Bone marrow aspirate smear · single-cell crop — 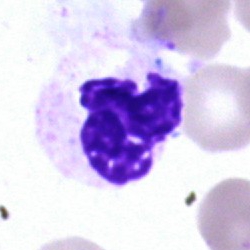Q: What type of cell is this?
A: A segmented neutrophil.